Bone marrow smear: 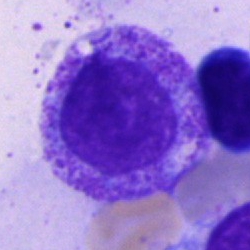

Classification: promyelocyte.